250×250 px; bone marrow aspirate smear.
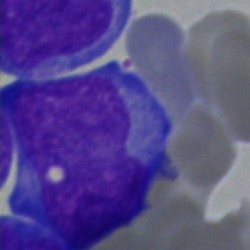

Impression — blast.